Bone marrow aspirate smear: 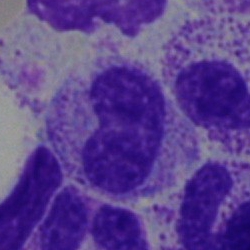
Showing a band-form neutrophil.